Bone marrow smear.
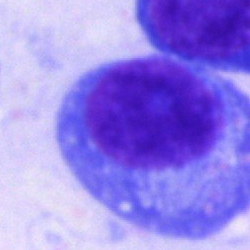
Showing a plasmacyte.